Pappenheim-stained · 250 by 250 pixels · bone marrow aspirate smear:
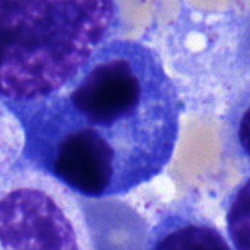

Q: Which cell type is shown here?
A: This is a plasmacyte.